Bone marrow smear:
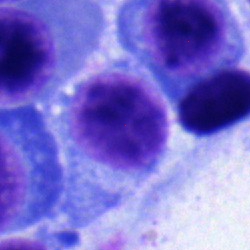 Morphological class — lymphocyte.